Single-cell crop · bone marrow aspirate smear
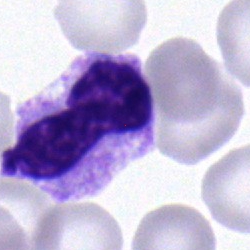 Cell = stab cell.